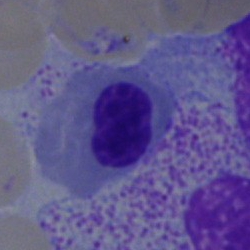Impression — nucleated red cell.